Bone marrow aspirate smear
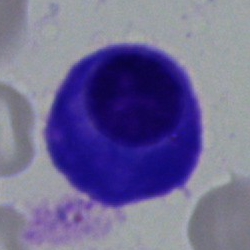 Showing a plasma cell.